Romanowsky-stained; peripheral blood smear — 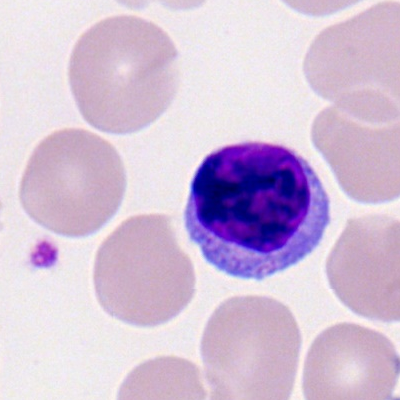
The classification is lymphocyte.